Bone marrow smear · Pappenheim-stained:
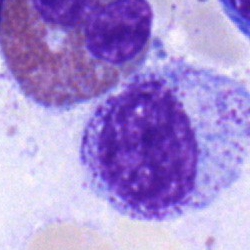 Q: What is the morphological classification of this cell?
A: Myelocyte.